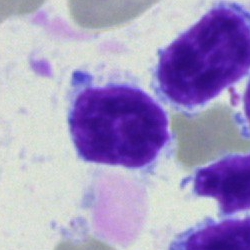 Morphology → lymphocyte.